Pappenheim-stained; bone marrow smear; 250×250 px: 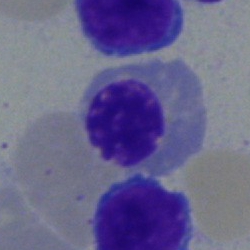
Q: What is the morphological classification of this cell?
A: This is an erythroblast.